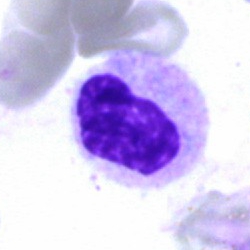

Specimen: bone marrow aspirate smear.
Cell type: stab cell.
Lineage: myeloid.